Field centered on one cell · bone marrow aspirate smear: 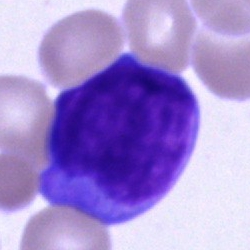

Blast.